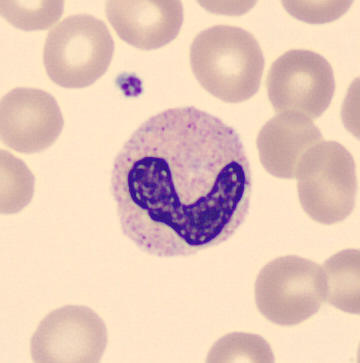{"cell_type": "band neutrophil", "lineage": "myeloid"}
Image: Peripheral blood smear; 360 by 363 pixels; cell of interest centered in the field.